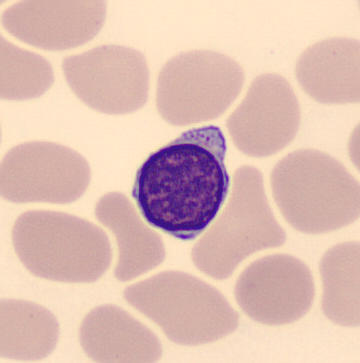

Cell at the center identified as a lymphocyte.

Acquisition: Peripheral blood film. Imaged on a CellaVision DM96 analyser. 360×363 px.